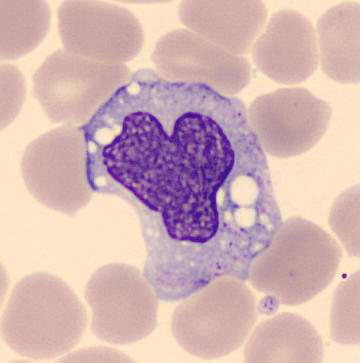

Morphology — monocyte. Acquisition: Peripheral blood smear.